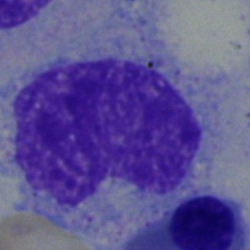
Q: Which cell type is shown here?
A: It is a metamyelocyte.